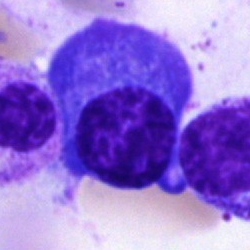

Cell type — plasmacyte.